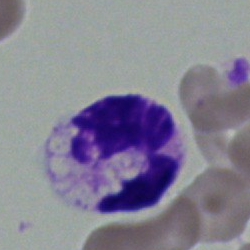Cell at the center identified as a segmented neutrophil.